Bone marrow aspirate smear
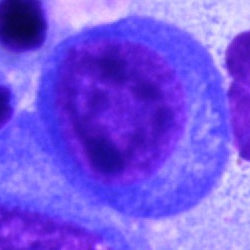 Cell type — plasmacyte.